Bone marrow aspirate smear; 250×250 px.
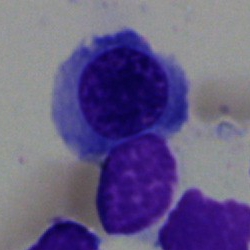 Specimen: bone marrow aspirate smear.
Cell: nucleated red blood cell.